Peripheral blood film — 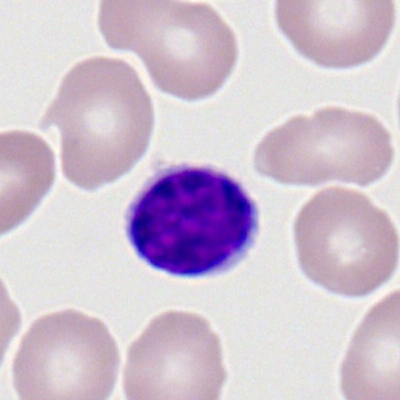Specimen: peripheral blood film.
Morphological class: typical lymphocyte.
Lineage: lymphoid.